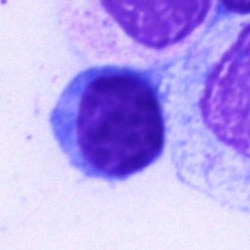
Cell at the center identified as a lymphocyte.